Bone marrow aspirate smear: 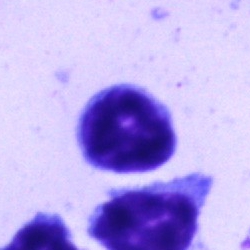 Cell type: lymphocyte.